Peripheral blood smear. May-Grünwald-Giemsa-stained: 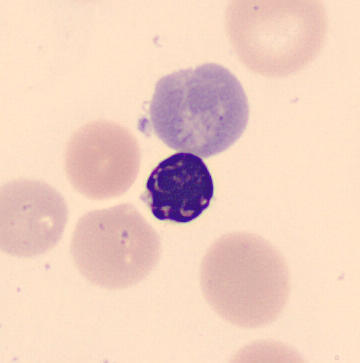 Specimen: peripheral blood smear.
Cell type: nucleated red blood cell.